Brightfield, 40× oil-immersion objective; bone marrow smear; 250×250 — 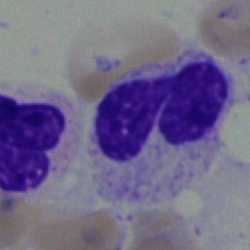
The cell is stab cell.